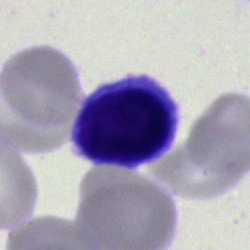Bone marrow aspirate smear, cell at the center — lymphocyte.